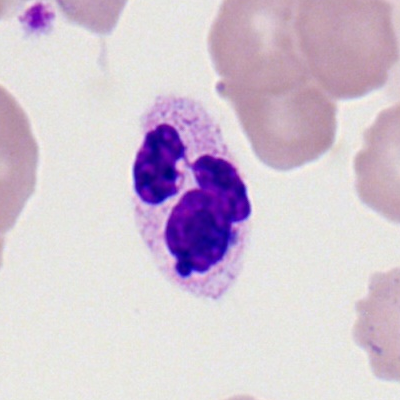

{"cell_type": "segmented neutrophil", "lineage": "myeloid"}